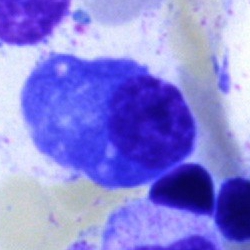
Specimen: bone marrow smear.
Morphological class: plasma cell.
Lineage: lymphoid.